Bone marrow aspirate smear
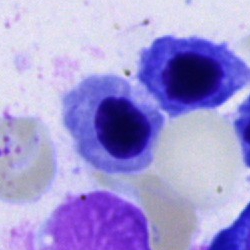
The cell shown is an erythroblast.